Bone marrow smear; 250×250 px; May-Grünwald-Giemsa/Pappenheim stain — 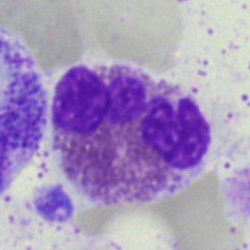
Morphology → eosinophil.